Brightfield microscopy, 40× oil immersion; MGG-stained; bone marrow aspirate smear
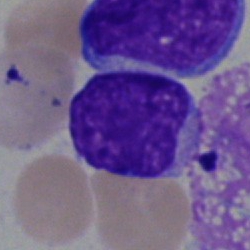 Q: Identify the cell.
A: This is a blast cell.